Bone marrow aspirate smear · field centered on one cell.
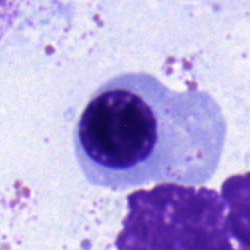
Q: Which cell type is shown here?
A: Nucleated red blood cell.